Bone marrow smear; May-Grünwald-Giemsa stain; 40× objective, oil immersion
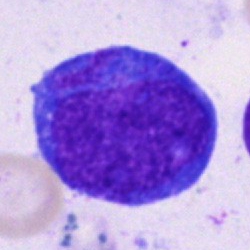

Q: What is shown here?
A: This is a progranulocyte.